Peripheral blood smear
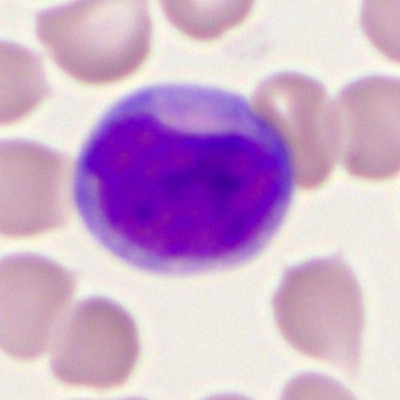 Myeloblast.